Bone marrow smear: 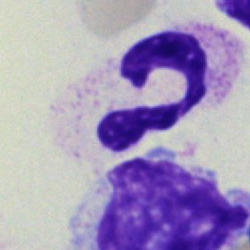 Impression → neutrophil (segmented).